Bone marrow smear · brightfield, 40× oil-immersion objective — 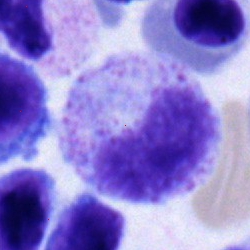{"cell_type": "metamyelocyte"}